Romanowsky stain. Peripheral blood smear. 400×400.
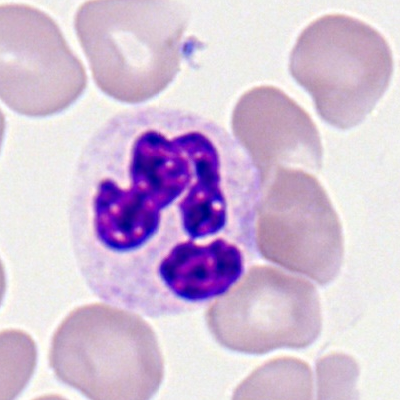
Cell — neutrophil (segmented).